Bone marrow aspirate smear.
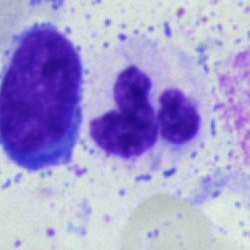 Cell at the center identified as a neutrophil (segmented).